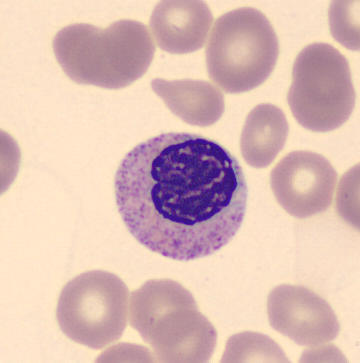

Specimen: peripheral blood film.
Cell type: metamyelocyte.